Bone marrow aspirate smear. May-Grünwald-Giemsa stain.
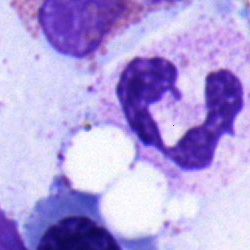
Neutrophil (segmented).